Peripheral blood smear. Cropped around one cell. 400 by 400 pixels.
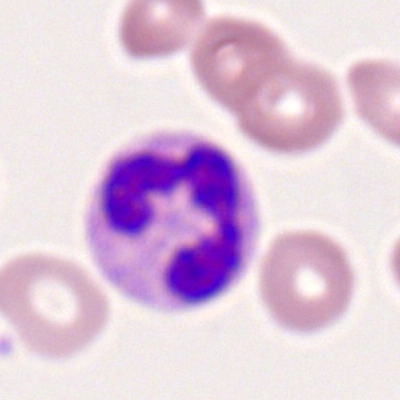Q: What is shown here?
A: Polymorphonuclear neutrophil.